May-Grünwald-Giemsa stain · image size 250×250 · bone marrow smear:
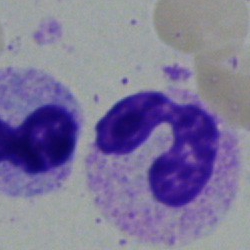The cell shown is a basophil.